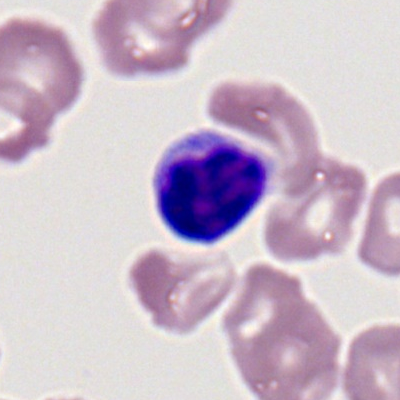 Specimen: peripheral blood film.
Morphological class: lymphocyte.
Lineage: lymphoid.